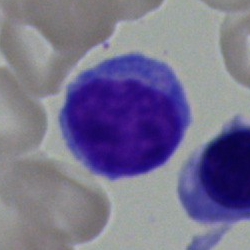
{"cell_type": "lymphocyte", "lineage": "lymphoid"}